Bone marrow smear — 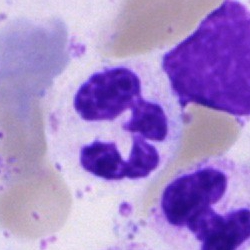

Morphology — neutrophil (segmented).